Bone marrow aspirate smear. 40× oil immersion — 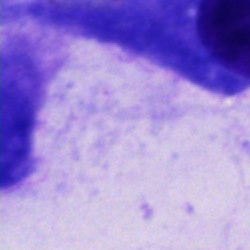Q: Identify the cell.
A: Other cell type.